Bone marrow smear; brightfield microscopy, 40× oil immersion.
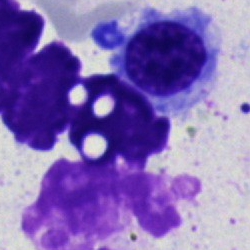
Q: What type of cell is this?
A: This is a nucleated red blood cell.